Bone marrow smear. 250 by 250 pixels.
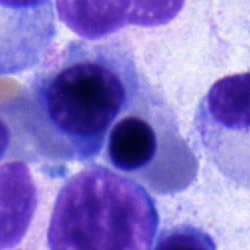

The cell is nucleated red cell.